Brightfield microscopy, 40× oil immersion · MGG-stained · bone marrow smear: 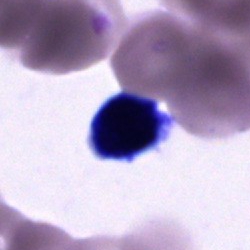Cell = unidentifiable cell.